Bone marrow smear; brightfield microscopy, 40× oil immersion; single-cell crop:
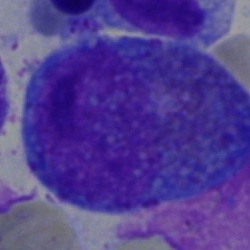Classification — eosinophilic granulocyte.